Peripheral blood smear; Romanowsky stain.
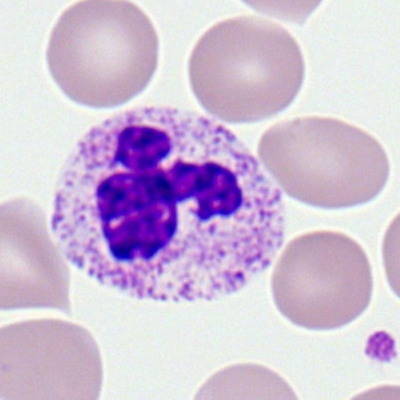Morphology consistent with a segmented neutrophil.